Bone marrow aspirate smear; 250×250 px — 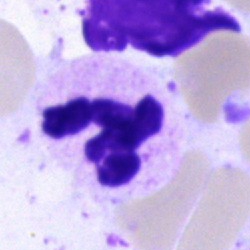 Specimen: bone marrow aspirate smear.
Cell: neutrophil (segmented).
Lineage: myeloid.